Bone marrow smear
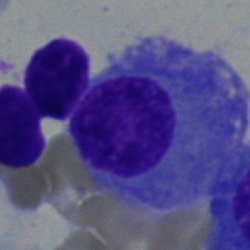Specimen: bone marrow aspirate smear.
Classification: plasma cell.
Lineage: lymphoid.